Field centered on one cell; bone marrow aspirate smear; image size 250×250
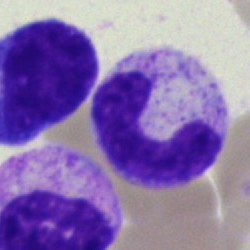

Q: What type of cell is this?
A: A band neutrophil.